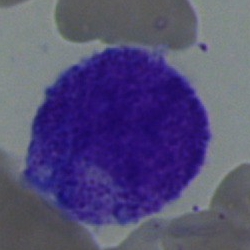

{"cell_type": "progranulocyte", "lineage": "myeloid"}